Bone marrow smear
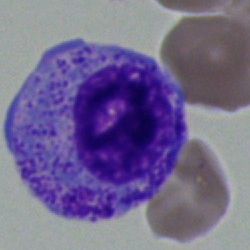

Q: What is shown here?
A: Myelocyte.